250×250 · MGG-stained · bone marrow smear: 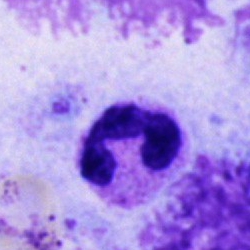

Classification: neutrophil (segmented).